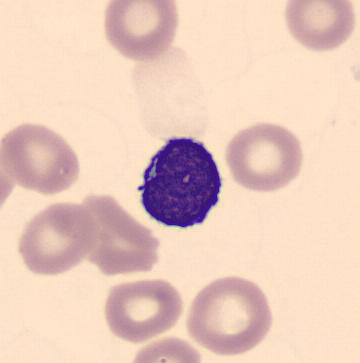 Image: Peripheral blood film.

Classification = lymphocyte.